Bone marrow smear:
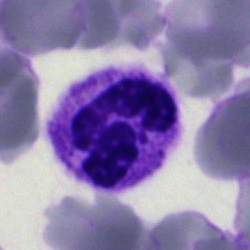 Specimen: bone marrow smear.
Cell: polymorphonuclear neutrophil.
Lineage: myeloid.